Bone marrow aspirate smear
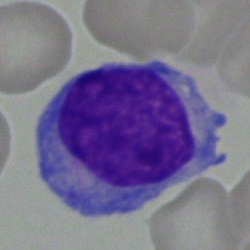The cell type is lymphocyte.